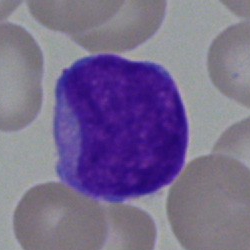
Bone marrow aspirate smear, cell at the center — blast cell.